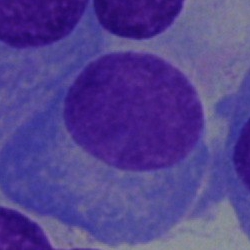Cell: plasma cell.